Brightfield microscopy, 40× oil immersion. Bone marrow smear: 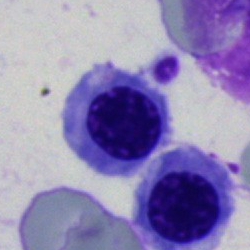 Specimen: bone marrow smear.
Cell: nucleated red cell.